40× oil immersion. Bone marrow aspirate smear. Field centered on one cell: 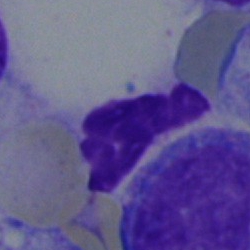 Q: What is shown here?
A: Artifact.